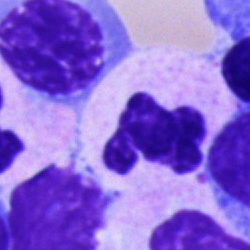 Impression → neutrophil (segmented).